Bone marrow smear
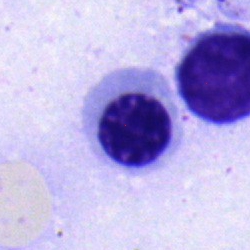

Specimen: bone marrow aspirate smear.
Cell: nucleated red blood cell.
Lineage: erythroid.